MGG-stained; bone marrow aspirate smear
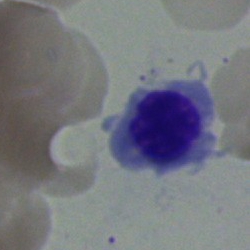Specimen: bone marrow smear.
Morphological class: nucleated red cell.
Lineage: erythroid.